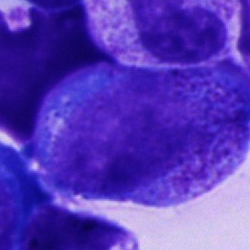

Morphological class = promyelocyte.